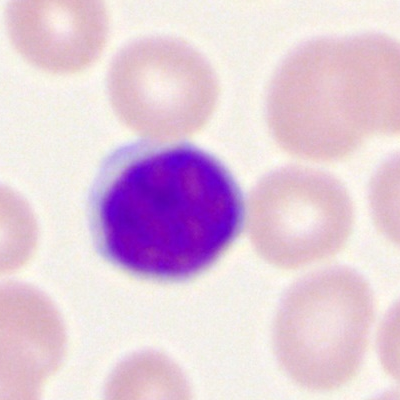 Q: What cell is this?
A: Lymphocyte.